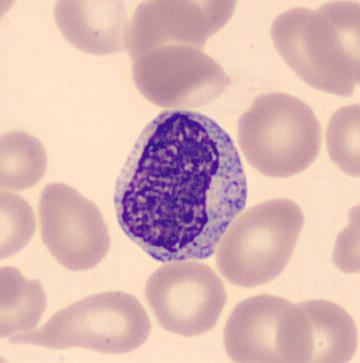 Peripheral blood film.

Q: What cell is this?
A: This is a metamyelocyte.